Bone marrow aspirate smear; cell of interest centered in the field
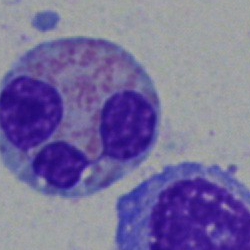 Impression → eosinophil.